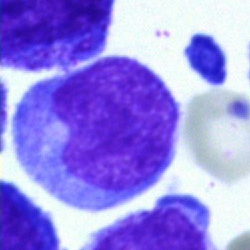
Classification — blast cell.